Peripheral blood film — 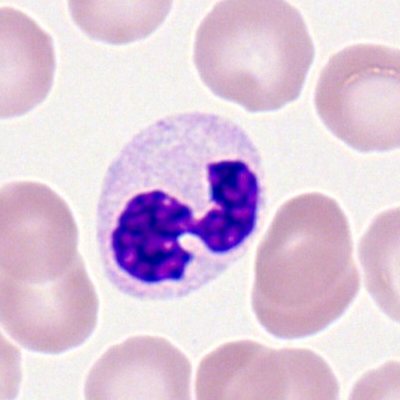Morphological class = polymorphonuclear neutrophil.